Field centered on one cell. 250 by 250 pixels. Bone marrow smear — 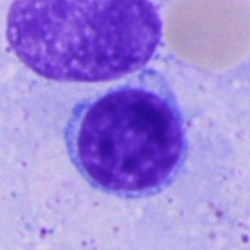Showing a lymphocyte.